Brightfield microscopy, 40× oil immersion. Bone marrow aspirate smear: 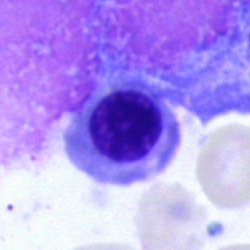
Specimen: bone marrow smear.
Cell type: nucleated red blood cell.
Lineage: erythroid.